Brightfield microscopy, 40× oil immersion; cell of interest centered in the field; bone marrow smear — 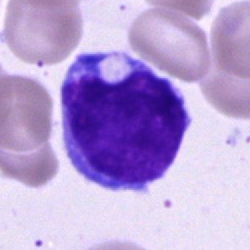Showing a lymphocyte.